Bone marrow aspirate smear: 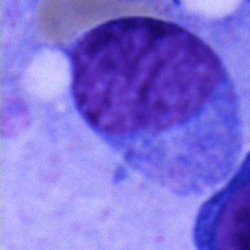Q: Which cell type is shown here?
A: Blast.